Image size 250×250; bone marrow smear; single-cell crop
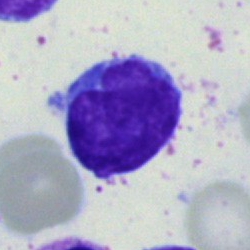{"cell_type": "lymphocyte", "lineage": "lymphoid"}